Bone marrow smear.
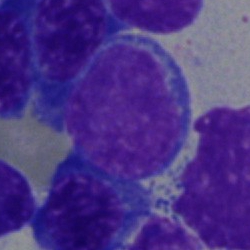Morphology → lymphocyte.